May-Grünwald-Giemsa/Pappenheim stain · bone marrow aspirate smear — 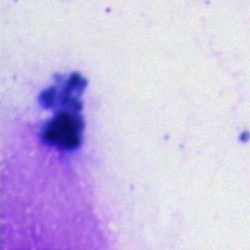
Q: What is shown here?
A: It is an artefact.